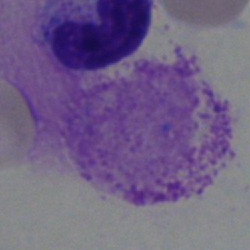 Q: What is shown here?
A: Artefact.